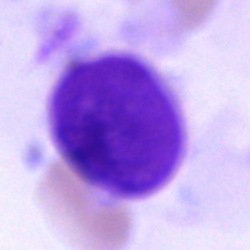
Bone marrow aspirate smear, cell at the center — artifact.